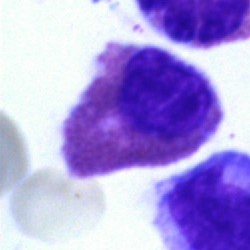
An eosinophil.